Bone marrow aspirate smear. 250×250. Cropped around one cell — 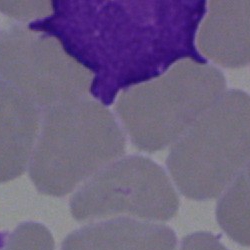

Morphology consistent with an artefact.